40× oil immersion · bone marrow smear
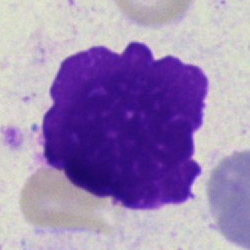Artefact.